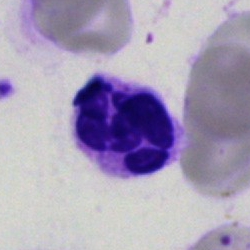Single-cell crop from a bone marrow smear: neutrophil (segmented).